Bone marrow smear; cell of interest centered in the field:
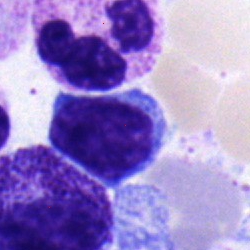
Specimen: bone marrow smear.
Classification: lymphocyte.